Bone marrow smear. 250 by 250 pixels
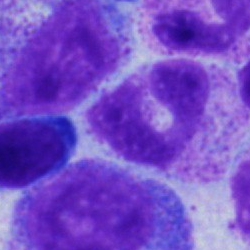 Cell: stab cell.